Bone marrow smear
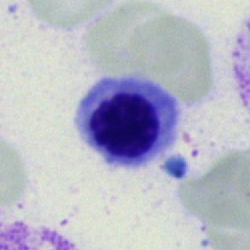Q: Which cell type is shown here?
A: A nucleated red cell.